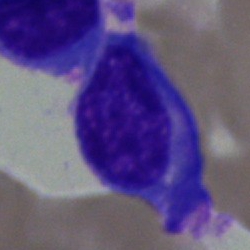

Specimen: bone marrow aspirate smear.
Morphological class: plasmacyte.
Lineage: lymphoid.